Bone marrow aspirate smear. 40× oil immersion: 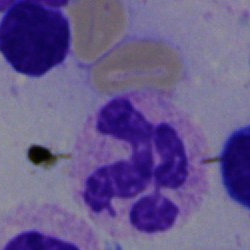 Q: Identify the cell.
A: A segmented neutrophil.